Bone marrow aspirate smear: 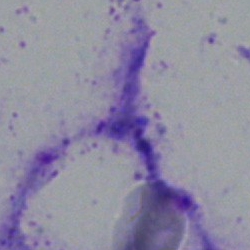
Q: What is shown here?
A: An artefact.